Peripheral blood film: 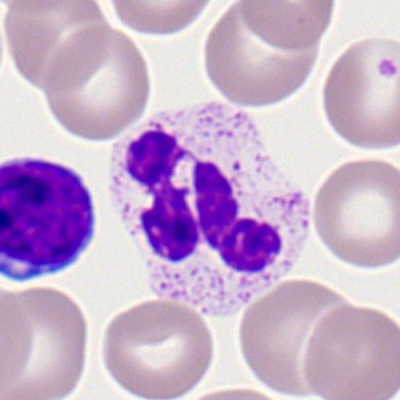The classification is polymorphonuclear neutrophil.